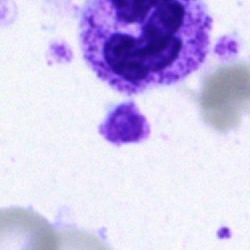

Q: Identify the cell.
A: This is a neutrophil (segmented).